Pappenheim-stained. Bone marrow smear. 40× oil immersion:
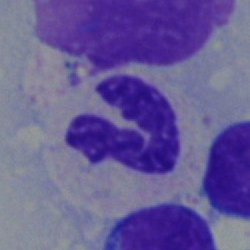
Band-form neutrophil.